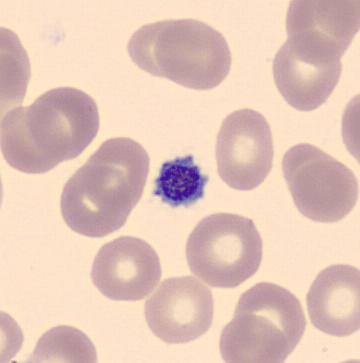Image: Peripheral blood film.
Cell type: platelet.